Bone marrow aspirate smear · brightfield microscopy, 40× oil immersion:
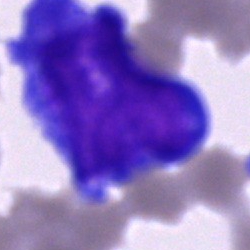Q: Which cell type is shown here?
A: Blast cell.